Bone marrow smear:
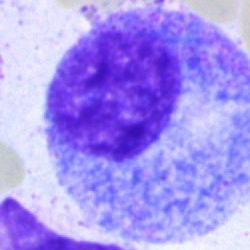
Classification — promyelocyte.